250×250. Bone marrow smear.
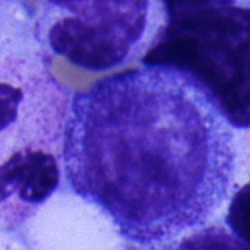Morphological class — promyelocyte.